Pappenheim-stained · bone marrow smear: 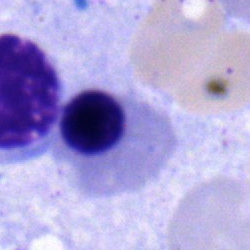 A nucleated red blood cell.